Peripheral blood smear:
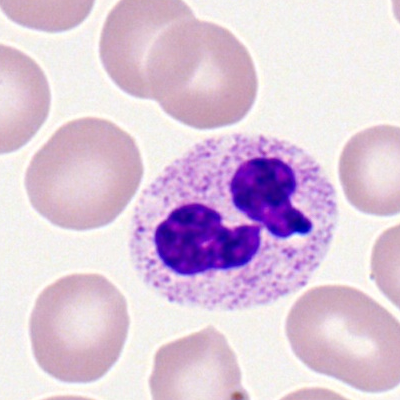 The cell is polymorphonuclear neutrophil.